Bone marrow aspirate smear — 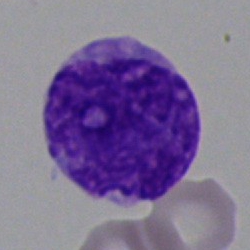 Q: Identify the cell.
A: A blast cell.